250 by 250 pixels · bone marrow aspirate smear · 40× objective, oil immersion.
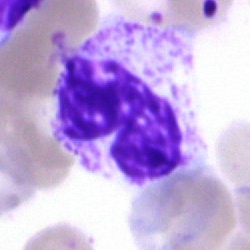Q: What type of cell is this?
A: Neutrophil (segmented).